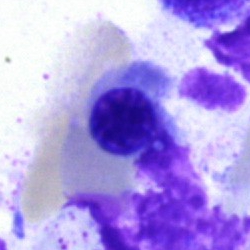
Bone marrow smear showing a nucleated red cell.